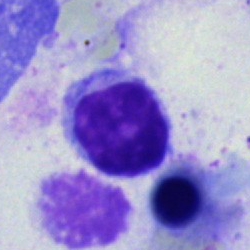 Single-cell crop from a bone marrow smear: lymphocyte.